Bone marrow aspirate smear.
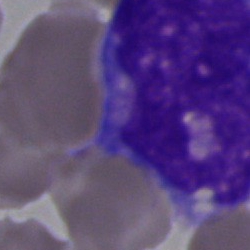 Monocyte.